Bone marrow aspirate smear. Cell of interest centered in the field. Image size 250×250: 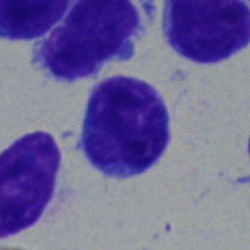

Cell at the center identified as a lymphocyte.